Bone marrow smear:
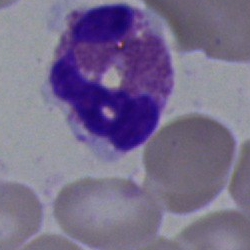 Showing an eosinophil.